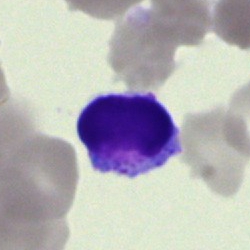The cell is artefact.